Bone marrow aspirate smear; brightfield, 40× oil-immersion objective:
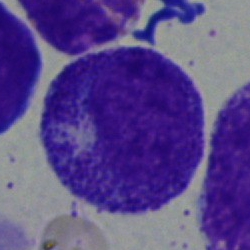 Q: What is the morphological classification of this cell?
A: Myelocyte.